Bone marrow aspirate smear: 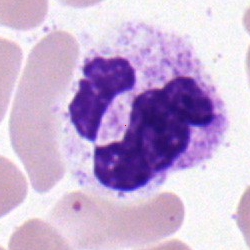Morphology consistent with a segmented neutrophil.